Peripheral blood smear. Cell of interest centered in the field. Romanowsky-stained
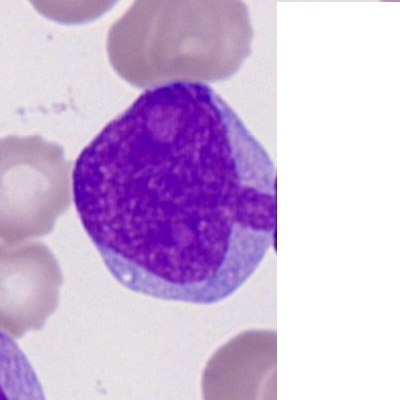A myeloid blast.